Peripheral blood film:
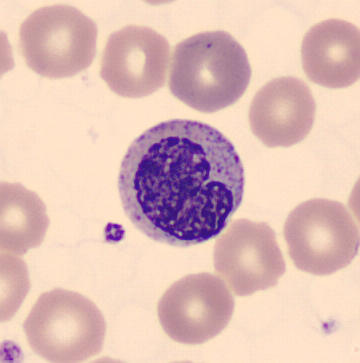Cell at the center identified as a metamyelocyte.